40× objective, oil immersion; bone marrow smear.
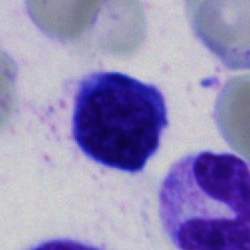
Morphology consistent with a lymphocyte.